Bone marrow aspirate smear: 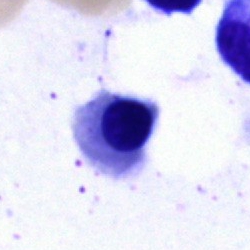Impression → normoblast.